Bone marrow aspirate smear.
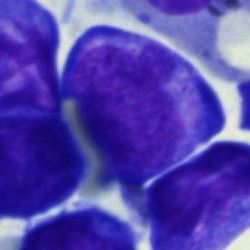 Specimen: bone marrow smear.
Morphological class: blast cell.